Pappenheim-stained; 250×250 px; bone marrow aspirate smear.
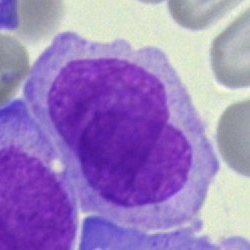
The cell shown is a blast.